Bone marrow aspirate smear · Pappenheim-stained:
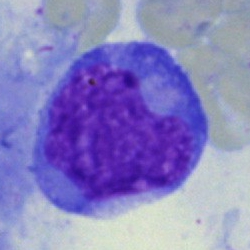 Showing a monocyte.